Pappenheim-stained · bone marrow aspirate smear.
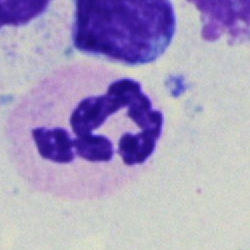A segmented neutrophil.